Bone marrow smear: 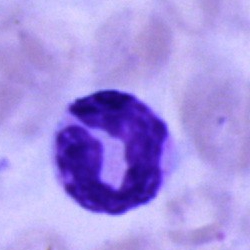 Specimen: bone marrow aspirate smear.
Morphological class: neutrophil (segmented).
Lineage: myeloid.